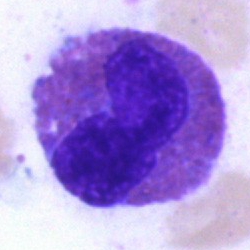
The cell shown is an eosinophil.